Bone marrow smear
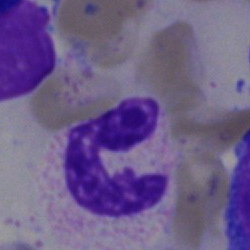
Specimen: bone marrow smear.
Morphological class: segmented neutrophil.